Bone marrow aspirate smear
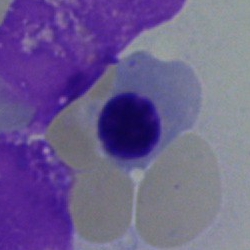Cell: normoblast.